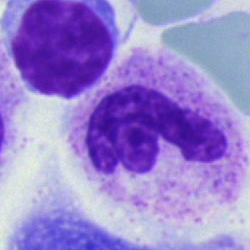 The cell type is polymorphonuclear neutrophil.